Bone marrow aspirate smear
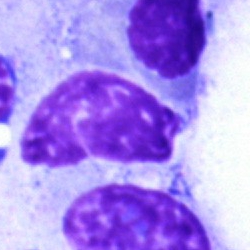
Specimen: bone marrow aspirate smear.
Cell: artefact.